Bone marrow smear.
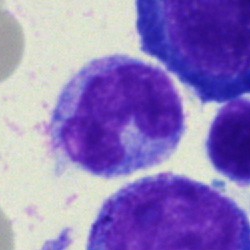
Specimen: bone marrow smear.
Morphological class: monocyte.